Bone marrow aspirate smear.
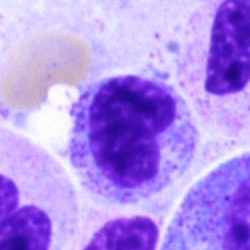 Cell — metamyelocyte.